250×250 px · bone marrow aspirate smear · cropped around one cell: 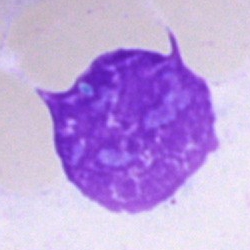 Q: What is shown here?
A: This is an artifact.